Bone marrow aspirate smear — 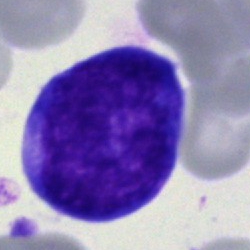

Impression → pronormoblast.